Brightfield microscopy, 40× oil immersion · MGG-stained · bone marrow aspirate smear: 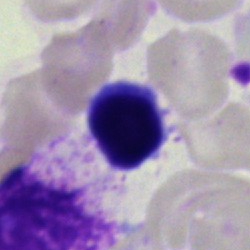Impression → lymphocyte.